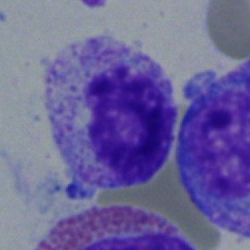The morphological class is myelocyte.